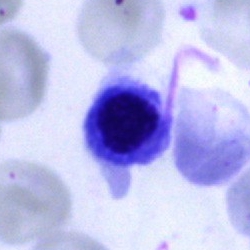
Q: What type of cell is this?
A: It is a normoblast.